Bone marrow smear:
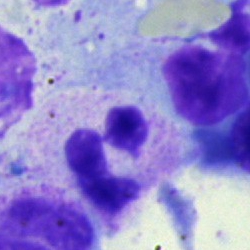Specimen: bone marrow aspirate smear.
Morphological class: polymorphonuclear neutrophil.
Lineage: myeloid.